Bone marrow smear:
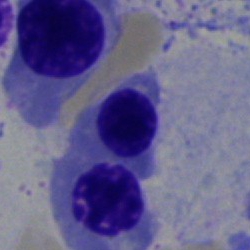Q: What is the morphological classification of this cell?
A: A nucleated red cell.